Bone marrow aspirate smear. 250 by 250 pixels. Field centered on one cell — 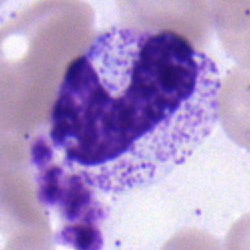Morphological class: stab cell.